Bone marrow smear
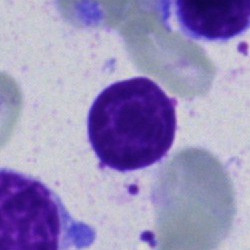

Cell at the center identified as an artifact.